Bone marrow aspirate smear: 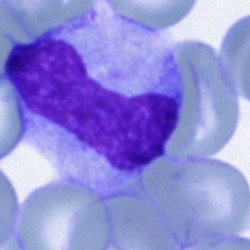This is a band neutrophil.